40× objective, oil immersion · May-Grünwald-Giemsa/Pappenheim stain · bone marrow smear:
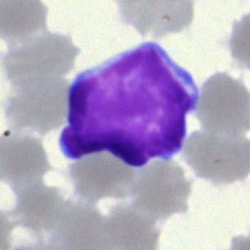Morphological class = lymphocyte.